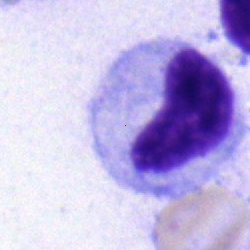

Specimen: bone marrow smear.
Cell type: myelocyte.